Bone marrow smear: 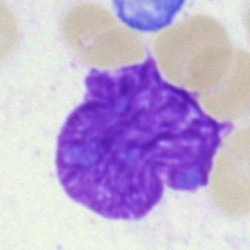Artefact.